Cell of interest centered in the field; 40× oil immersion; bone marrow smear: 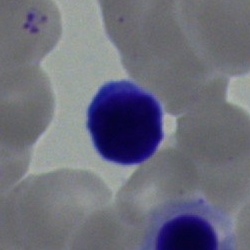Lymphocyte.